Bone marrow aspirate smear:
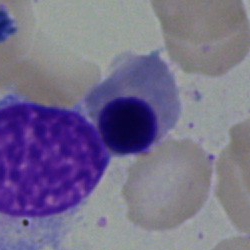 This is an erythroblast.